May-Grünwald-Giemsa/Pappenheim stain · bone marrow smear: 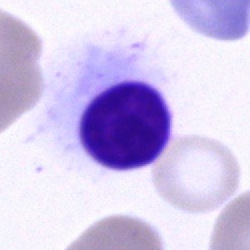
Showing an unidentifiable cell.